Bone marrow smear. May-Grünwald-Giemsa/Pappenheim stain
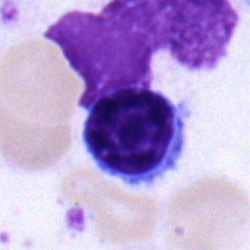 Specimen: bone marrow smear.
Morphological class: lymphocyte.